Bone marrow smear — 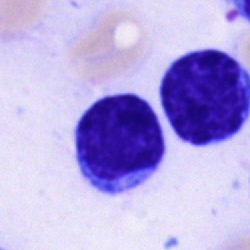Impression → lymphocyte.